Bone marrow smear — 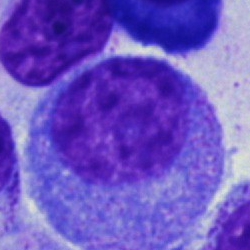

The morphological class is progranulocyte.